Bone marrow smear.
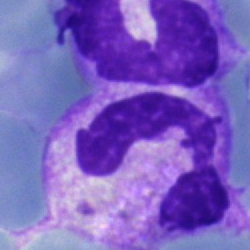
A segmented neutrophil.